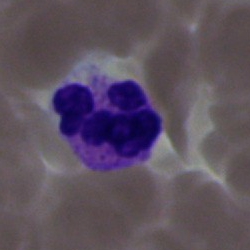
Specimen: bone marrow smear.
Cell: neutrophil (segmented).
Lineage: myeloid.